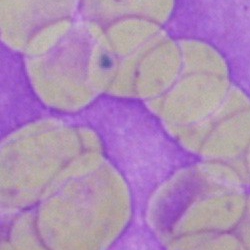 Specimen: bone marrow aspirate smear.
Cell type: artifact.